40× objective, oil immersion · 250×250 px · bone marrow smear — 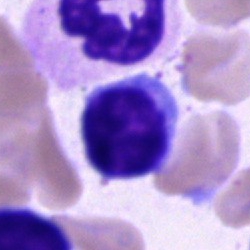{"cell_type": "lymphocyte", "lineage": "lymphoid"}